Peripheral blood film — 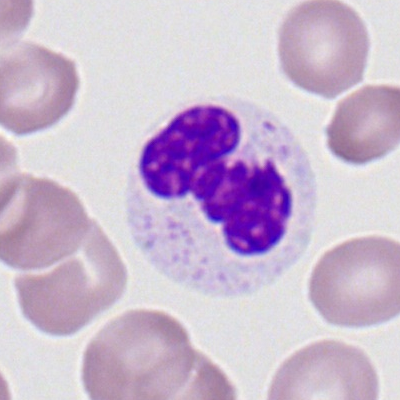
The cell type is segmented neutrophil.